250×250 · bone marrow aspirate smear: 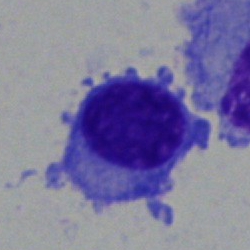
Specimen: bone marrow smear.
Classification: plasma cell.